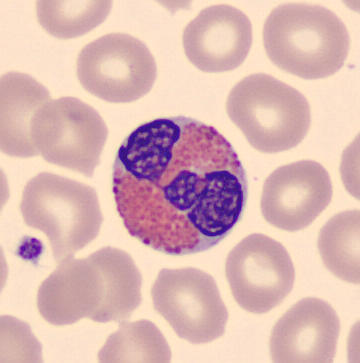
Classification — eosinophil.
Preparation: Peripheral blood smear. Cell of interest centered in the field.